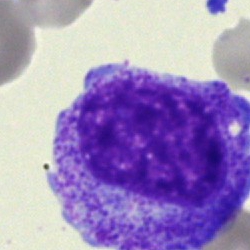
Q: Identify the cell.
A: This is a myelocyte.